Bone marrow smear. MGG-stained
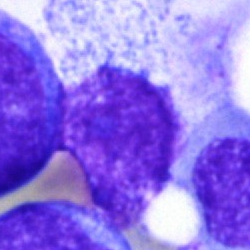

Morphological class: artifact.